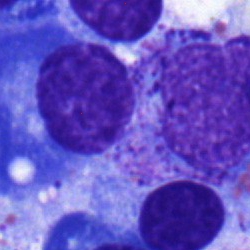 Morphology — lymphocyte.